40× objective, oil immersion · bone marrow smear · MGG-stained — 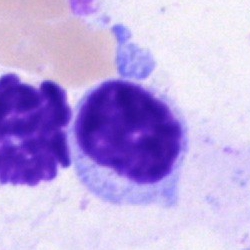
Lymphocyte.